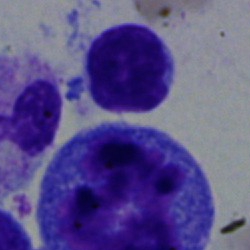

Cell at the center identified as an artefact.